250×250 · brightfield, 40× oil-immersion objective · bone marrow smear: 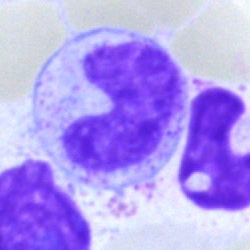

Morphology consistent with a stab cell.